Bone marrow smear: 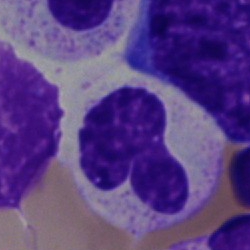 Impression → band neutrophil.